Bone marrow smear
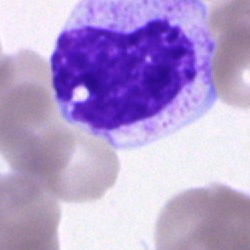

The cell is metamyelocyte.